Bone marrow aspirate smear; single-cell crop
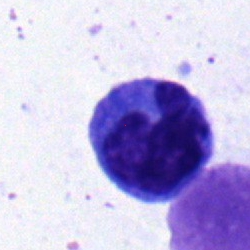 Q: What is the morphological classification of this cell?
A: A monocyte.